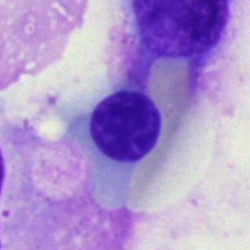
Morphology — nucleated red blood cell.